Bone marrow aspirate smear
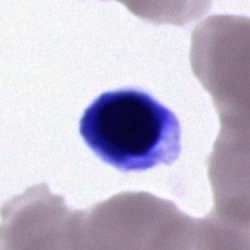
Cell type — nucleated red blood cell.